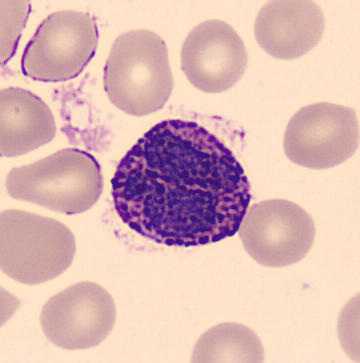

Cell = basophil.